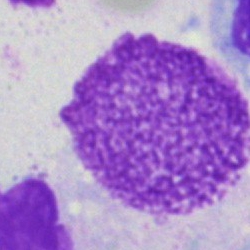 Cell at the center identified as an artifact.